Field centered on one cell. Image size 400×400. Peripheral blood film: 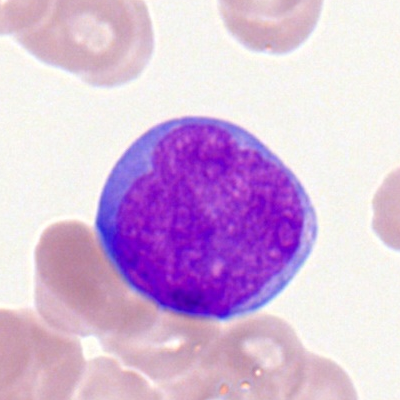
Cell at the center identified as a myeloblast.